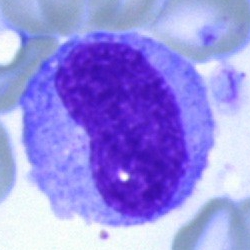
A metamyelocyte.